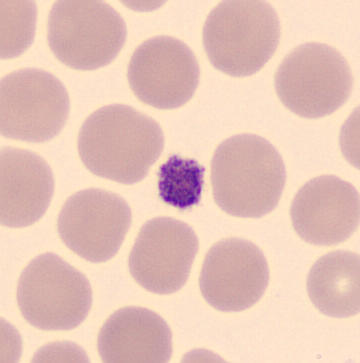 Preparation: Automated cell imaging (CellaVision DM96) · peripheral blood smear.

Impression — thrombocyte.